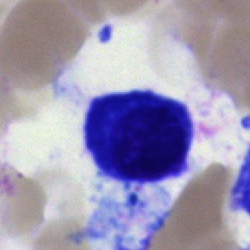Specimen: bone marrow smear.
Classification: lymphocyte.